Bone marrow smear
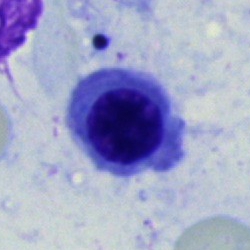

Q: What is shown here?
A: An erythroblast.